Bone marrow aspirate smear.
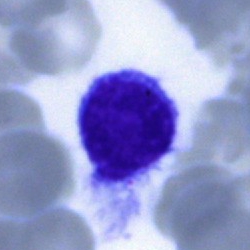
Specimen: bone marrow smear.
Cell: lymphocyte.
Lineage: lymphoid.